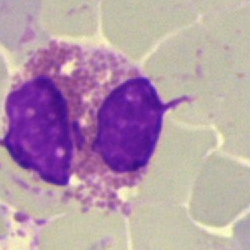 Bone marrow smear showing an eosinophil.